Bone marrow smear
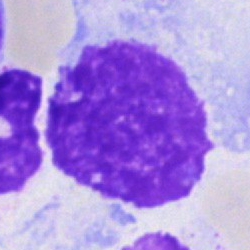Cell: artefact.